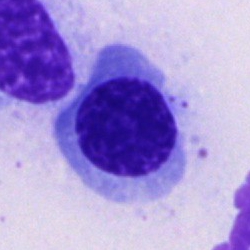 Specimen: bone marrow aspirate smear.
Morphological class: normoblast.
Lineage: erythroid.